Bone marrow aspirate smear.
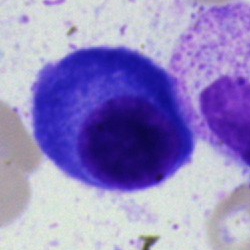 Specimen: bone marrow smear.
Morphological class: plasma cell.
Lineage: lymphoid.